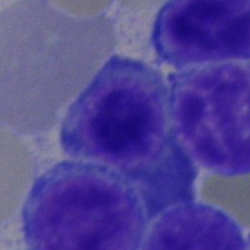

Impression → normoblast.